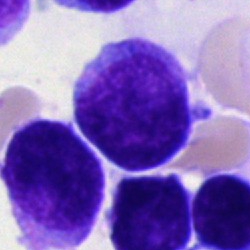

The cell is blast cell.